Cropped around one cell. Bone marrow smear. 250×250: 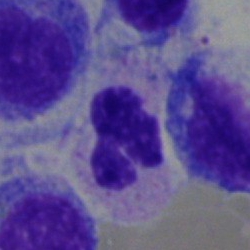Morphology consistent with a neutrophil (segmented).